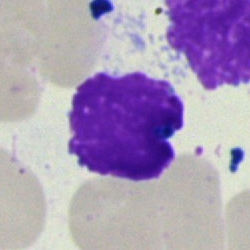 Bone marrow smear showing an artifact.